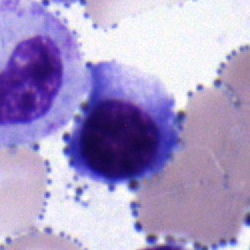 Cell type = erythroblast.